Bone marrow aspirate smear · May-Grünwald-Giemsa/Pappenheim stain.
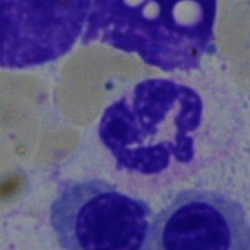 Cell at the center identified as a neutrophil (segmented).